Bone marrow smear:
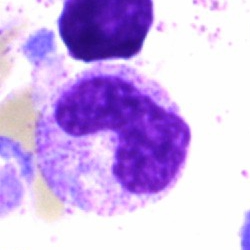 The cell type is stab cell.